Bone marrow smear.
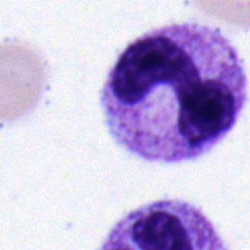 Impression — neutrophil (band).